May-Grünwald-Giemsa stain · bone marrow smear · brightfield microscopy, 40× oil immersion — 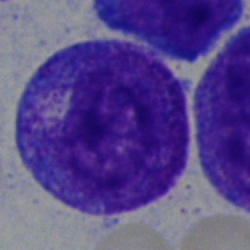

Q: What is shown here?
A: Progranulocyte.